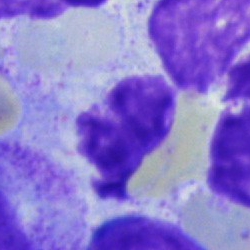

Morphology — artifact.